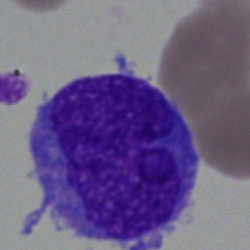

Morphological class — blast.